Bone marrow smear
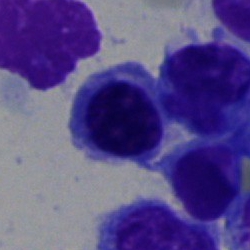

Cell type = normoblast.